May-Grünwald-Giemsa/Pappenheim stain; bone marrow aspirate smear; cell of interest centered in the field
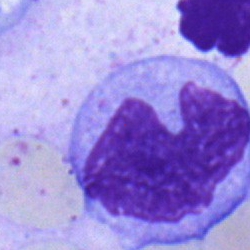Cell type = monocyte.